Bone marrow aspirate smear.
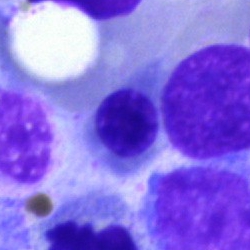
Nucleated red cell.